Peripheral blood film.
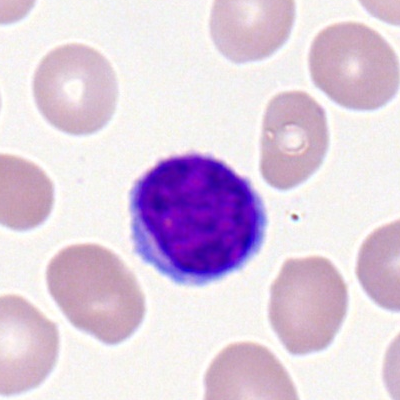The cell is lymphocyte.